Peripheral blood smear
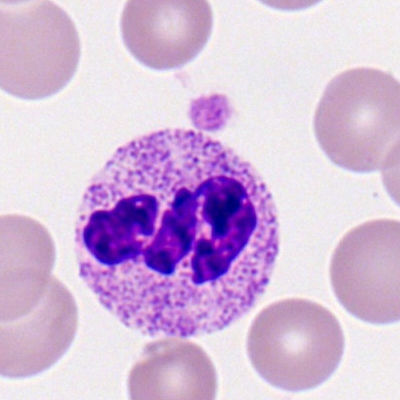
Cell type — polymorphonuclear neutrophil.